Bone marrow aspirate smear:
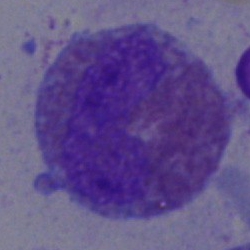

Morphological class: eosinophil.